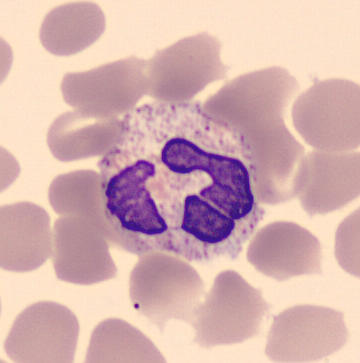
Classification: neutrophil (segmented).